MGG-stained; 40× oil immersion; bone marrow smear.
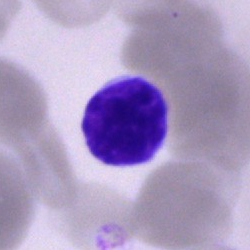

Showing a lymphocyte.